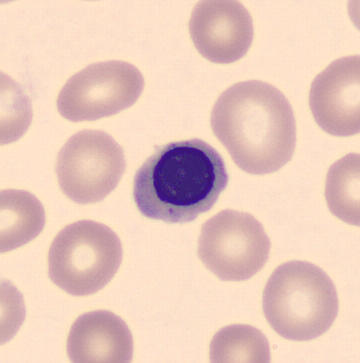 Classification: nucleated red cell. Acquisition: Peripheral blood smear.